Bone marrow smear:
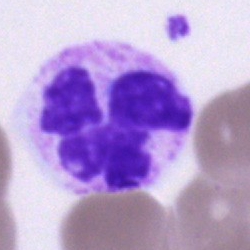
Cell at the center identified as a polymorphonuclear neutrophil.